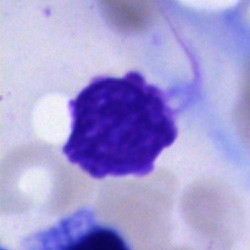 Bone marrow smear showing an artifact.